Bone marrow smear.
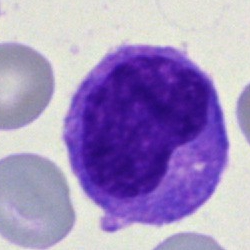 {"cell_type": "monocyte", "lineage": "myeloid"}